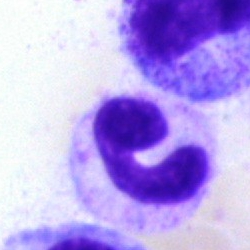 This is a stab cell.